Bone marrow smear:
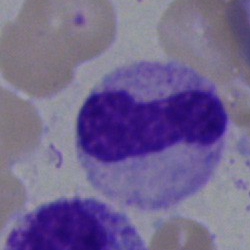
This is a stab cell.